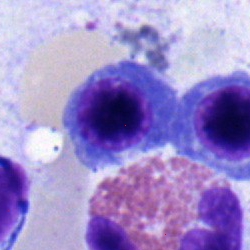
A nucleated red cell.